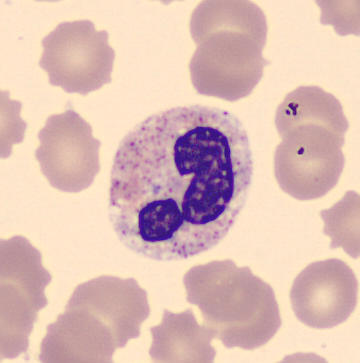 {"cell_type": "segmented neutrophil"}